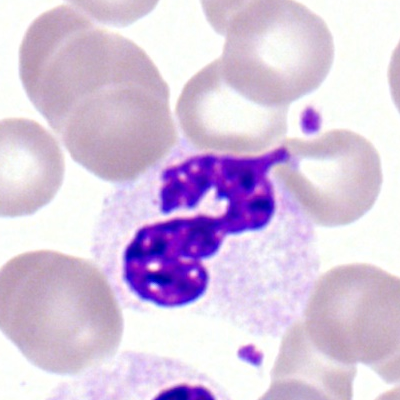
Specimen: peripheral blood smear.
Morphological class: neutrophil (segmented).
Lineage: myeloid.